Bone marrow smear:
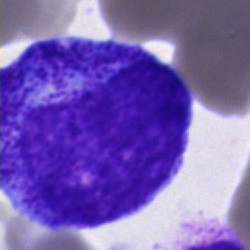
Q: Which cell type is shown here?
A: A promyelocyte.